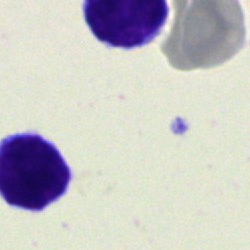

A lymphocyte.